Peripheral blood film: 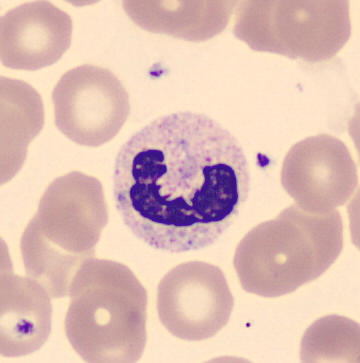
Cell type: polymorphonuclear neutrophil.